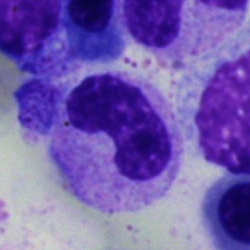 {"cell_type": "band neutrophil"}